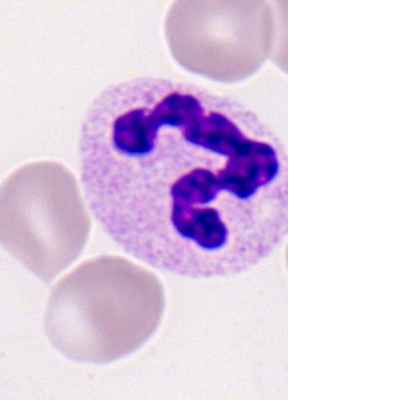
This is a polymorphonuclear neutrophil.